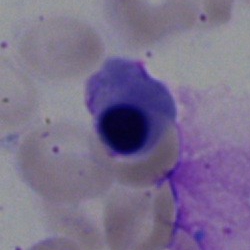

The cell is erythroblast.